250×250 · bone marrow aspirate smear
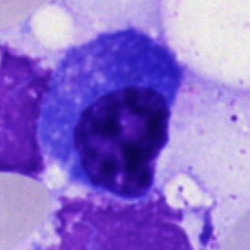
Morphology consistent with a plasma cell.